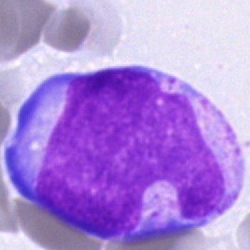

Morphology consistent with a blast.